Bone marrow aspirate smear.
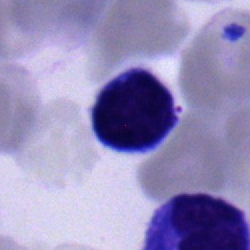

Classification = polymorphonuclear neutrophil.